Bone marrow aspirate smear.
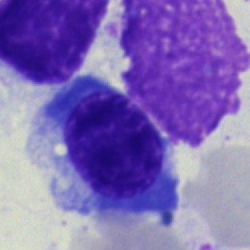Showing a nucleated red blood cell.